Bone marrow smear — 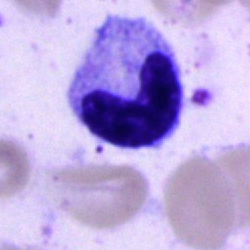 Classification — neutrophil (band).